Bone marrow smear; field centered on one cell.
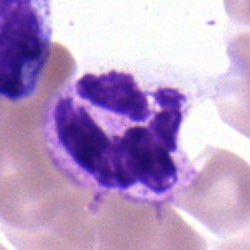

Cell — polymorphonuclear neutrophil.